Brightfield microscopy, 40× oil immersion · bone marrow smear · field centered on one cell.
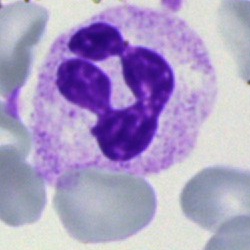 Classification = neutrophil (segmented).